Bone marrow smear: 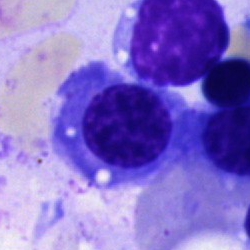
Impression — erythroblast.